May-Grünwald-Giemsa/Pappenheim stain; bone marrow aspirate smear — 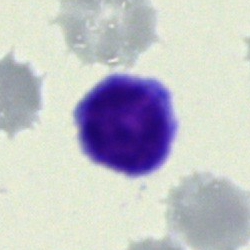

The cell shown is a lymphocyte.